250×250 px; bone marrow smear
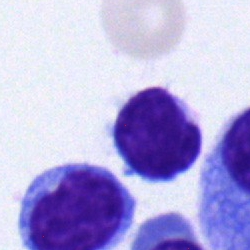

Morphology consistent with a lymphocyte.